Bone marrow smear:
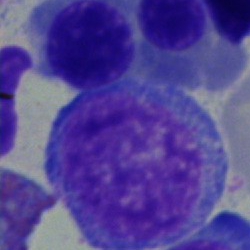
Impression → blast.